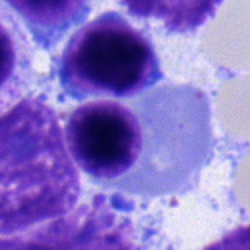Morphology → nucleated red cell.